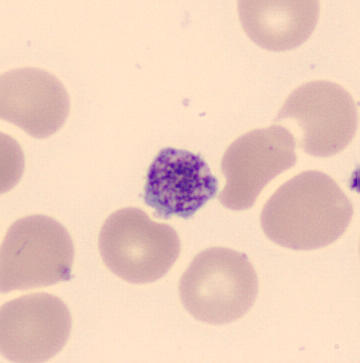
Classification = platelet. Peripheral blood smear.